Peripheral blood smear.
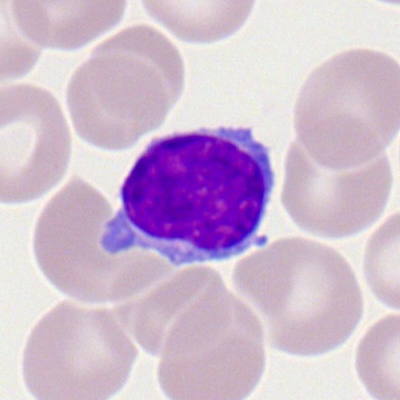

Q: Identify the cell.
A: Lymphocyte.